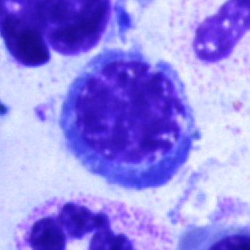 Q: Identify the cell.
A: It is a nucleated red cell.